Peripheral blood smear.
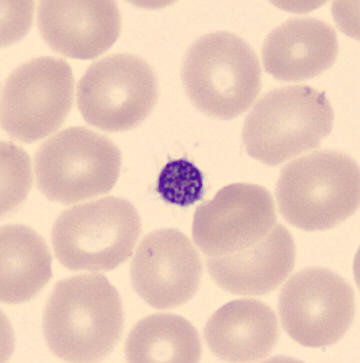
The classification is thrombocyte.